Single-cell crop · bone marrow aspirate smear
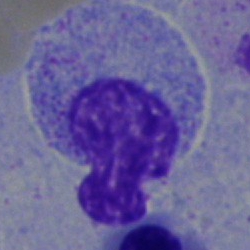

Q: What cell is this?
A: This is a myelocyte.